Bone marrow aspirate smear
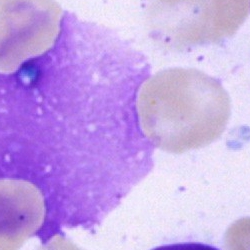 Cell at the center identified as an artifact.